Bone marrow smear.
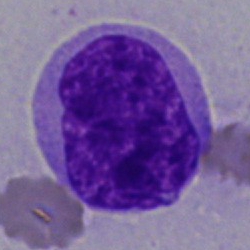Morphology consistent with a blast cell.